Bone marrow smear — 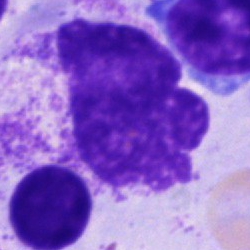

Cell type: artifact.